Peripheral blood film. Image size 400×400.
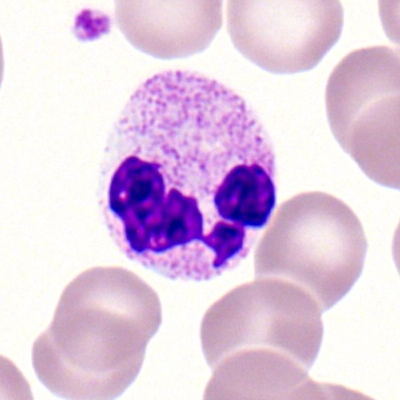

Morphology → segmented neutrophil.